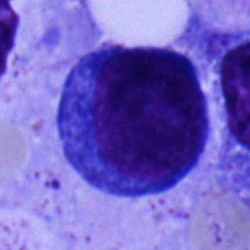Q: Identify the cell.
A: This is a pronormoblast.